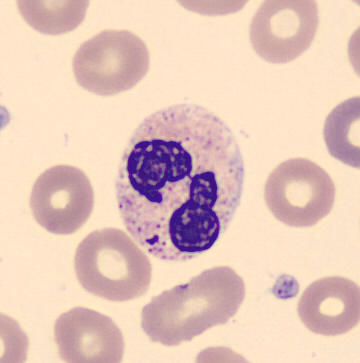 Cell type = neutrophil (segmented).